Bone marrow smear: 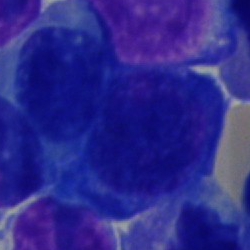 Specimen: bone marrow aspirate smear.
Morphological class: pronormoblast.